Bone marrow smear. 40× oil immersion.
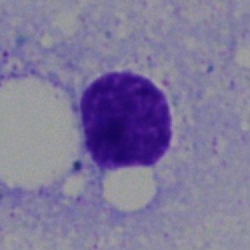Cell type — lymphocyte.